Bone marrow smear; 40× objective, oil immersion:
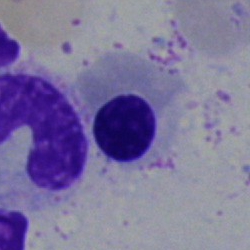Specimen: bone marrow aspirate smear.
Morphological class: erythroblast.
Lineage: erythroid.